Cell of interest centered in the field. 40× objective, oil immersion. Bone marrow aspirate smear:
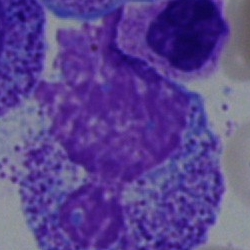
Cell: progranulocyte.